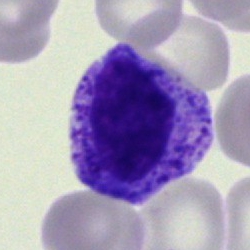
Q: What cell is this?
A: This is a myelocyte.